Bone marrow aspirate smear — 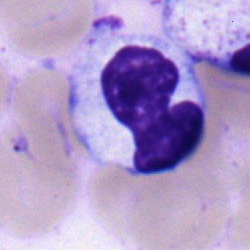
{"cell_type": "monocyte"}